Bone marrow smear — 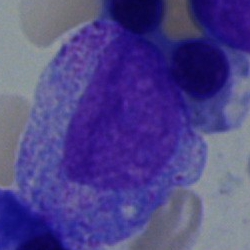 {"cell_type": "promyelocyte", "lineage": "myeloid"}